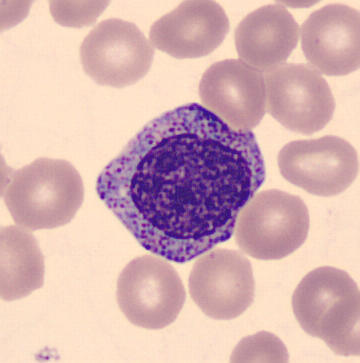
Q: Identify the cell.
A: Myelocyte. Acquisition: Field centered on one cell. Peripheral blood smear.